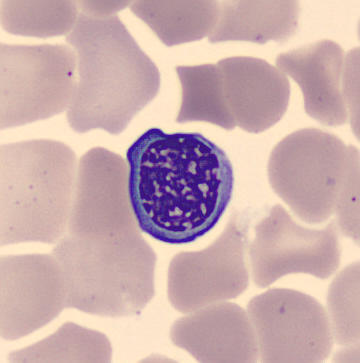Preparation: Peripheral blood smear · May-Grünwald-Giemsa-stained.
Q: Which cell type is shown here?
A: Nucleated red cell.